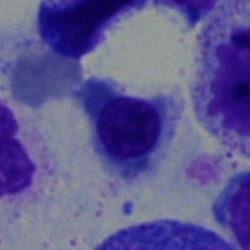
An erythroblast on a bone marrow smear.